Bone marrow smear.
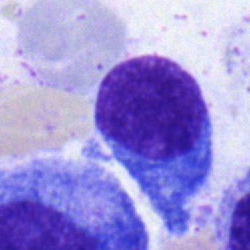

The cell shown is a lymphocyte.